Bone marrow smear:
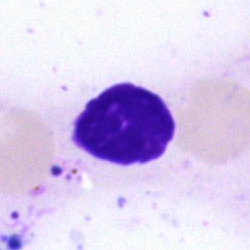
Cell type — artifact.